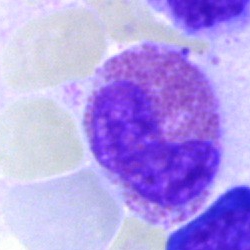

Cell — eosinophil.